Bone marrow aspirate smear. Brightfield microscopy, 40× oil immersion
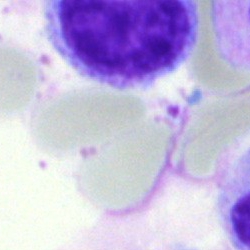The morphological class is unidentifiable cell.